Bone marrow aspirate smear · 250×250 px · 40× objective, oil immersion.
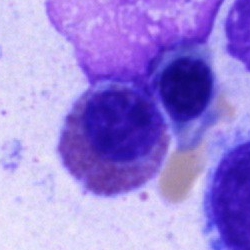Q: What is shown here?
A: Eosinophilic granulocyte.